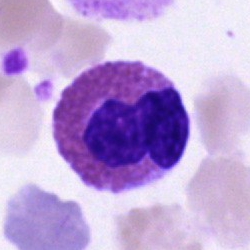 Morphology consistent with an eosinophilic granulocyte.